Bone marrow aspirate smear.
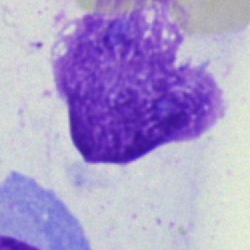
The cell shown is an artefact.